Image size 250×250. Bone marrow smear: 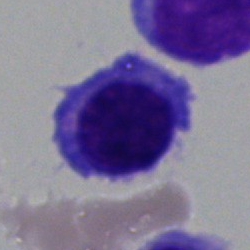
Cell at the center identified as a plasmacyte.